Bone marrow aspirate smear: 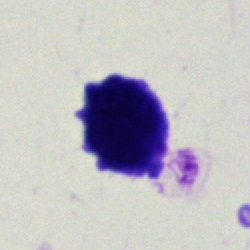 This is an artefact.